Bone marrow aspirate smear
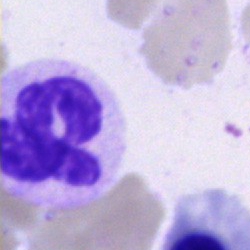

Q: Which cell type is shown here?
A: It is a neutrophil (segmented).